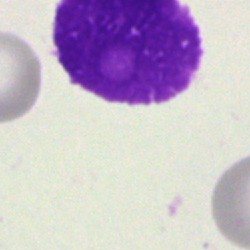

Specimen: bone marrow aspirate smear.
Cell type: artifact.